Bone marrow aspirate smear — 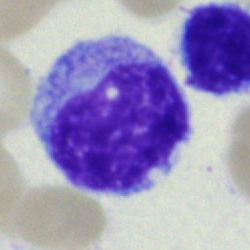
Cell = blast cell.